Bone marrow smear. Single-cell crop. 250 by 250 pixels: 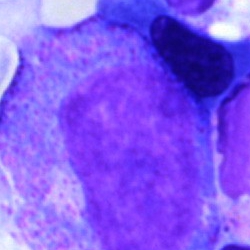Q: Which cell type is shown here?
A: A promyelocyte.